Single-cell crop. 250×250 px. Bone marrow smear — 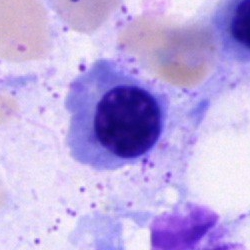 Q: What cell is this?
A: This is an erythroblast.